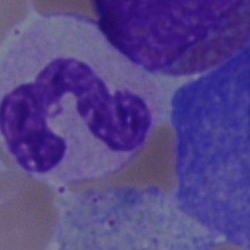

Bone marrow aspirate smear, cell at the center — polymorphonuclear neutrophil.